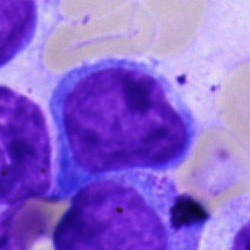Single-cell crop from a bone marrow smear: lymphocyte.